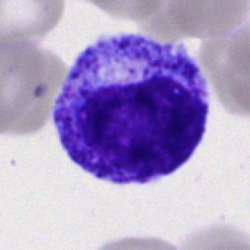
Q: What type of cell is this?
A: It is a myelocyte.